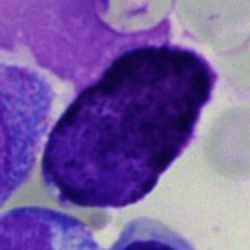 Cell type — cell not matching the other categories.